Bone marrow smear.
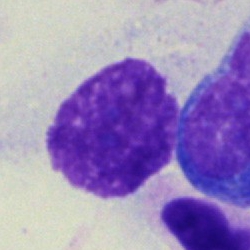 An artifact.